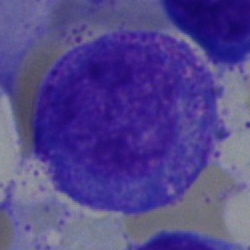
Bone marrow smear showing a promyelocyte.